Bone marrow aspirate smear · 40× oil immersion
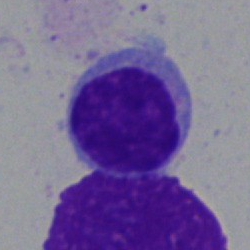

Classification = lymphocyte.